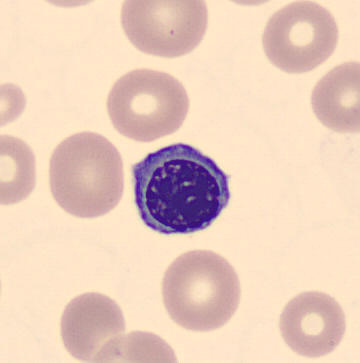 Identified as an erythroblast. CellaVision DM96 digital cell image. 360 by 363 pixels. Peripheral blood smear.